Bone marrow smear. Field centered on one cell — 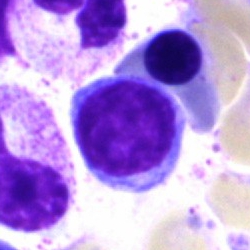

Morphology → lymphocyte.